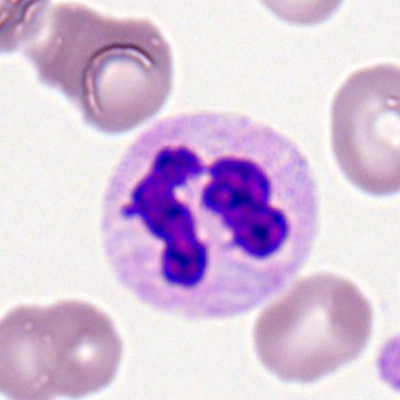
The morphological class is segmented neutrophil.